Bone marrow smear:
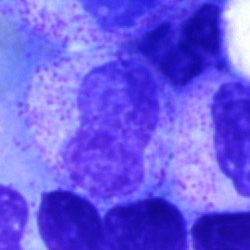Q: What is shown here?
A: It is an artefact.